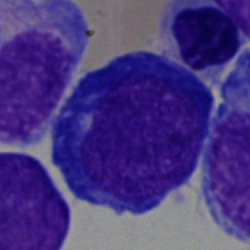 Classification = nucleated red blood cell.